Bone marrow aspirate smear:
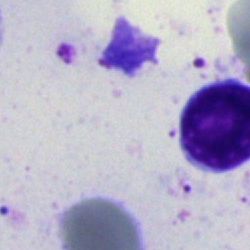 Q: What is shown here?
A: It is an artefact.